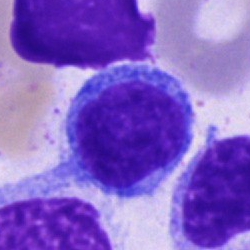 Q: Which cell type is shown here?
A: It is a lymphocyte.